Bone marrow smear — 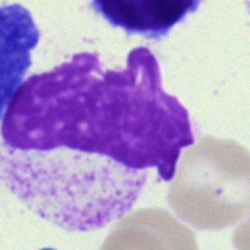

Specimen: bone marrow aspirate smear.
Cell type: artifact.